Peripheral blood film; Romanowsky-type stain.
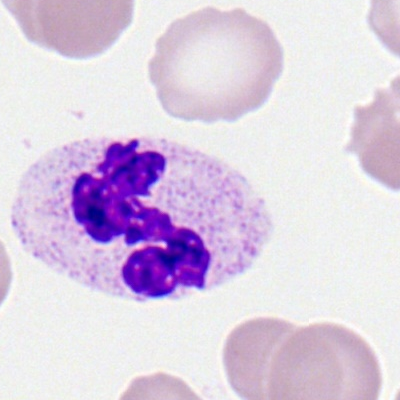 Morphological class: neutrophil (segmented).